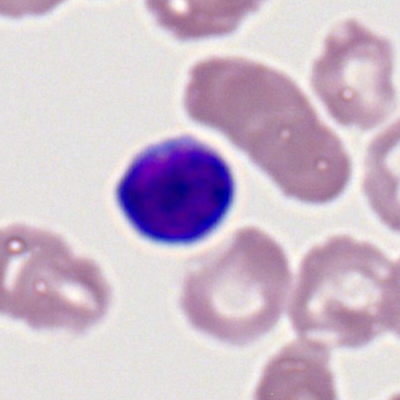

Morphological class: lymphocyte.